250 by 250 pixels; bone marrow smear; 40× oil immersion
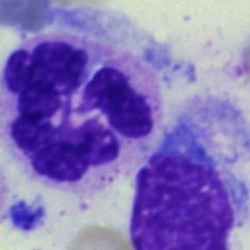
Cell — segmented neutrophil.